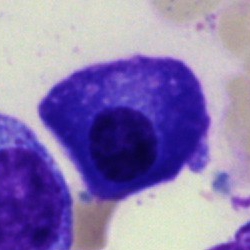Q: What type of cell is this?
A: Plasma cell.